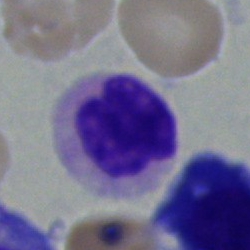

Impression → neutrophil (segmented).